Bone marrow smear:
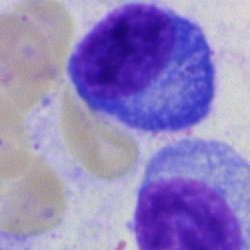
{"cell_type": "plasmacyte", "lineage": "lymphoid"}